Bone marrow aspirate smear · 40× objective, oil immersion · MGG-stained:
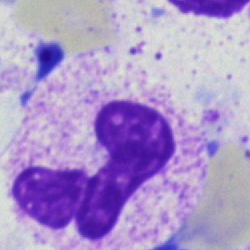

Morphology consistent with a neutrophil (segmented).